May Grünwald-Giemsa stain · peripheral blood smear: 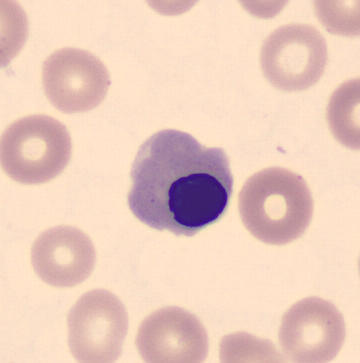
Morphology — erythroblast.